Bone marrow aspirate smear:
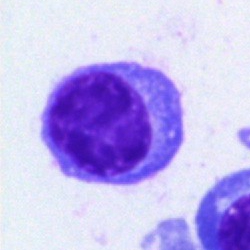
Cell — plasmacyte.